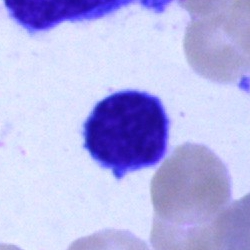 Q: What type of cell is this?
A: A lymphocyte.